May-Grünwald-Giemsa stain · cell of interest centered in the field · bone marrow smear:
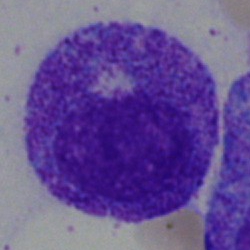 {"cell_type": "myelocyte", "lineage": "myeloid"}